Bone marrow smear; Pappenheim-stained; 40× objective, oil immersion:
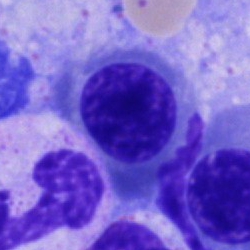

Impression — nucleated red cell.